Peripheral blood film.
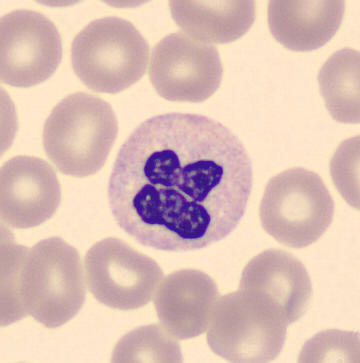
This is a neutrophil (segmented).